Single-cell crop; peripheral blood smear — 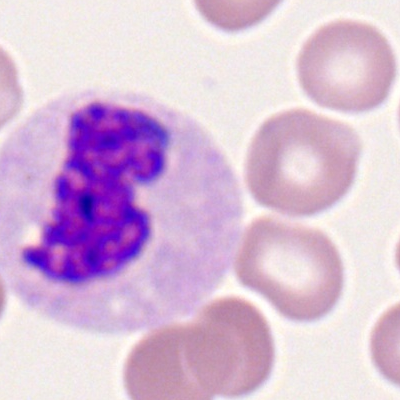
Q: Identify the cell.
A: Polymorphonuclear neutrophil.